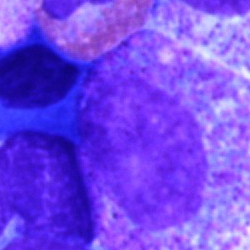
Classification = progranulocyte.